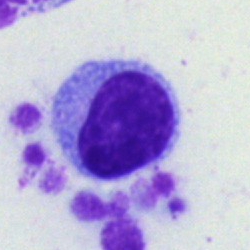
Morphology consistent with a lymphocyte.